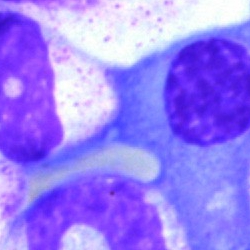
Single-cell crop from a bone marrow smear: artifact.